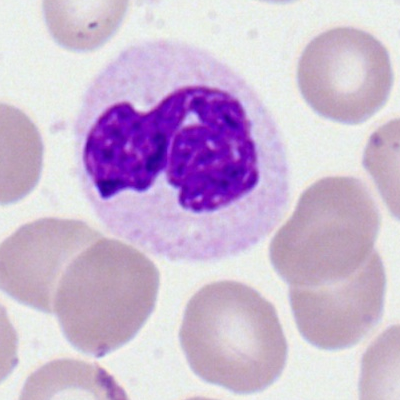Q: What cell is this?
A: A segmented neutrophil.